Bone marrow aspirate smear
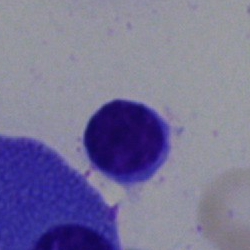 The cell shown is a lymphocyte.